Bone marrow aspirate smear:
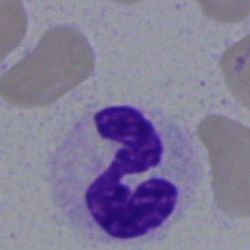

Morphology — segmented neutrophil.